Bone marrow smear: 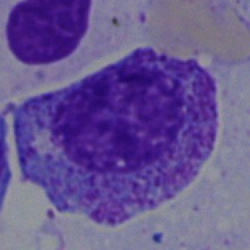Cell — myelocyte.